Bone marrow smear — 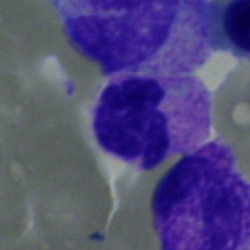

The morphological class is polymorphonuclear neutrophil.